Peripheral blood film
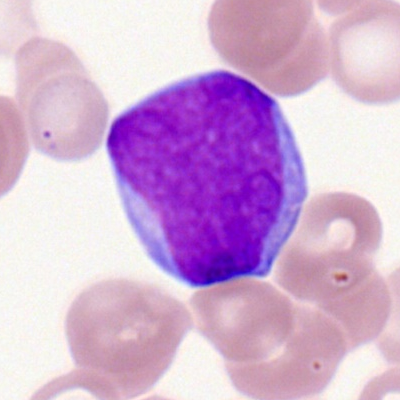Impression — myeloblast.